Bone marrow aspirate smear: 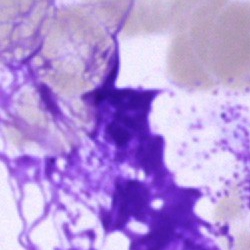

Impression — artefact.